250×250 px; bone marrow aspirate smear.
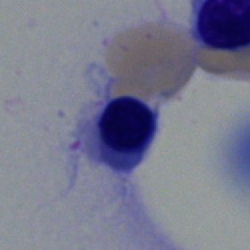 Specimen: bone marrow aspirate smear.
Classification: nucleated red cell.
Lineage: erythroid.